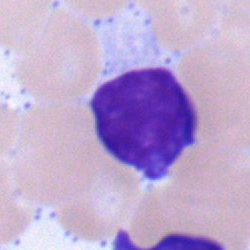

Cell = lymphocyte.